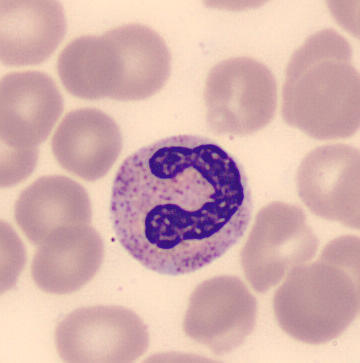

Identified as a band-form neutrophil.
Preparation: Imaged on a CellaVision DM96 analyser · peripheral blood smear.